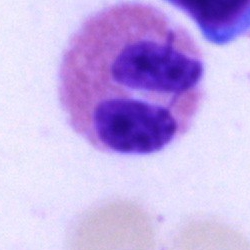Morphology consistent with an eosinophil.